Bone marrow aspirate smear; single-cell crop: 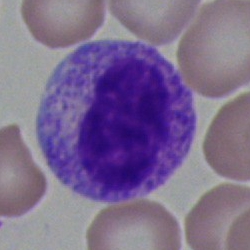The classification is myelocyte.